Bone marrow aspirate smear
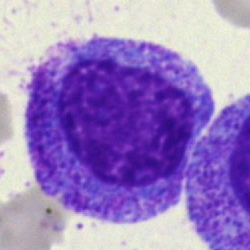
Impression — promyelocyte.